Bone marrow aspirate smear:
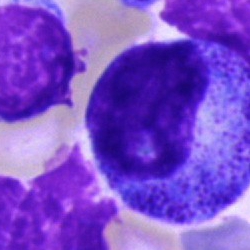Q: What type of cell is this?
A: A promyelocyte.